Pappenheim-stained. 250×250 px. Bone marrow aspirate smear
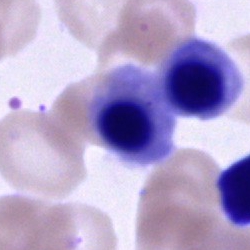
Showing a nucleated red cell.